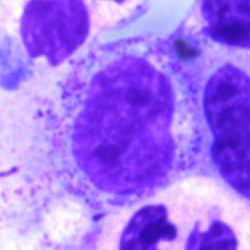Q: What cell is this?
A: It is a myelocyte.